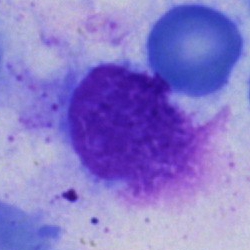Morphological class = unidentifiable cell.